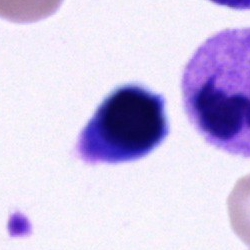

{"cell_type": "unidentifiable cell"}